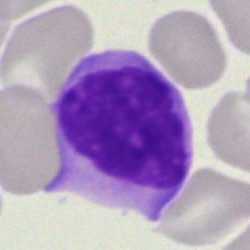
Q: Which cell type is shown here?
A: This is a lymphocyte.